Bone marrow smear. 250 by 250 pixels. Cell of interest centered in the field — 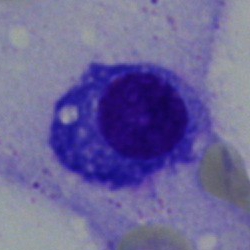Plasmacyte.